Bone marrow smear; May-Grünwald-Giemsa stain; 40× oil immersion:
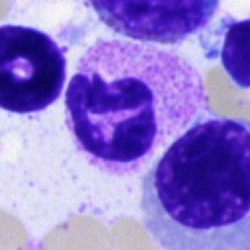
Q: What is the morphological classification of this cell?
A: It is a polymorphonuclear neutrophil.